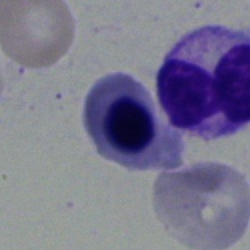

Nucleated red blood cell.